Romanowsky stain; peripheral blood film; 100× objective, oil immersion.
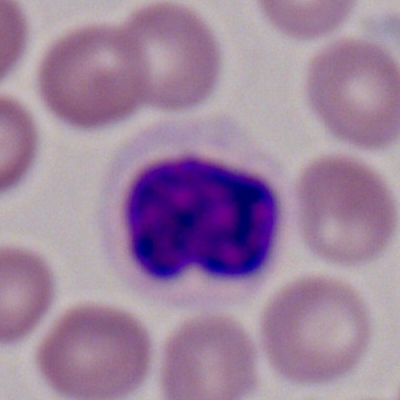Neutrophil (segmented).